Bone marrow smear · cropped around one cell
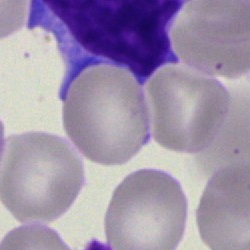An artifact.